Bone marrow smear.
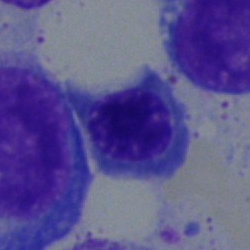Morphology → nucleated red cell.